Bone marrow aspirate smear.
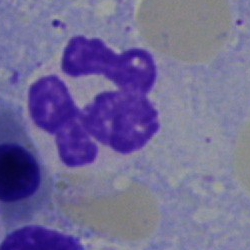
Cell — neutrophil (segmented).